250×250 px · bone marrow smear:
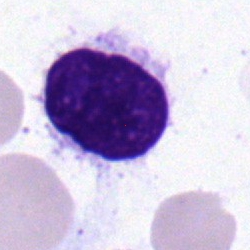
Morphological class: lymphocyte.